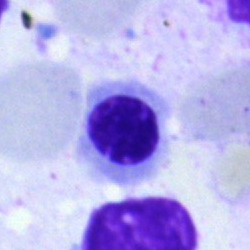

Q: What is the morphological classification of this cell?
A: Erythroblast.